Peripheral blood film; 100× oil immersion, 14.14 px/µm; Romanowsky-stained.
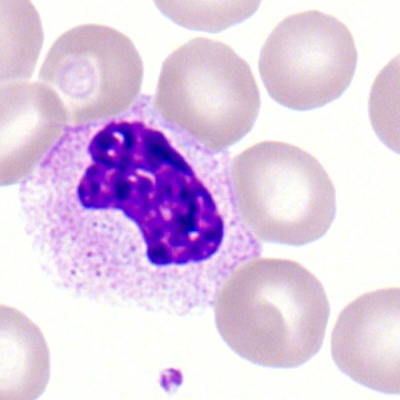

A segmented neutrophil.